Bone marrow smear
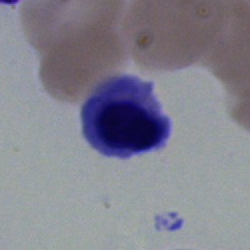
Q: Which cell type is shown here?
A: This is a nucleated red blood cell.